250×250; bone marrow smear — 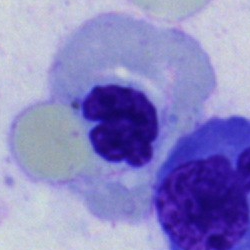
Cell type — nucleated red blood cell.